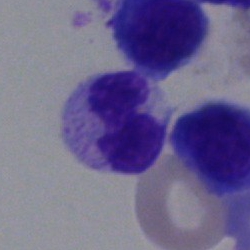
Specimen: bone marrow smear.
Classification: band-form neutrophil.